Bone marrow aspirate smear; Pappenheim-stained; cell of interest centered in the field: 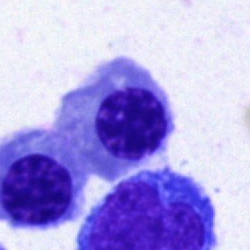Nucleated red cell.